Bone marrow smear
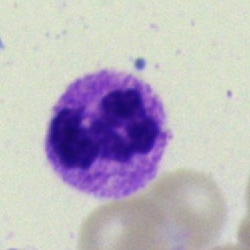 Showing a segmented neutrophil.